Bone marrow smear · 250 by 250 pixels
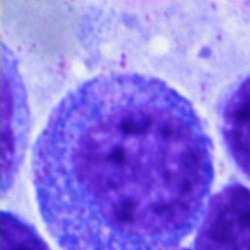
Specimen: bone marrow aspirate smear.
Cell: promyelocyte.
Lineage: myeloid.